Bone marrow aspirate smear · brightfield, 40× oil-immersion objective · cell of interest centered in the field:
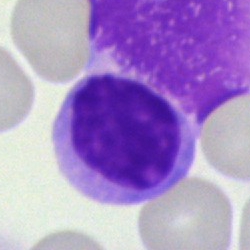 Showing a lymphocyte.